Bone marrow aspirate smear. Single-cell crop:
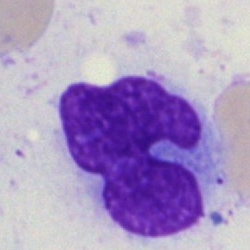
This is an artefact.